Cell of interest centered in the field; bone marrow aspirate smear: 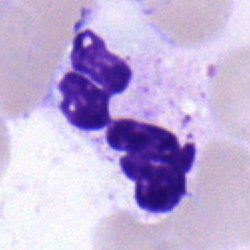
The classification is polymorphonuclear neutrophil.